Bone marrow smear. 40× objective, oil immersion. 250×250:
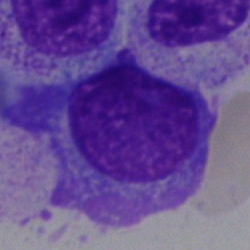 Specimen: bone marrow smear.
Cell type: unidentifiable cell.